Pappenheim-stained · bone marrow aspirate smear — 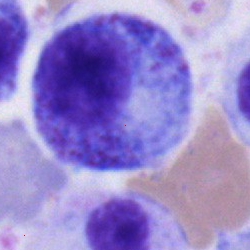
The cell shown is a progranulocyte.